Cropped around one cell. Bone marrow smear: 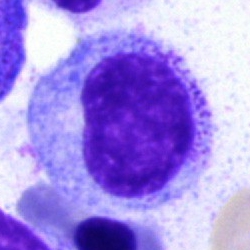
Q: Which cell type is shown here?
A: It is a progranulocyte.